Image size 250×250. Bone marrow aspirate smear: 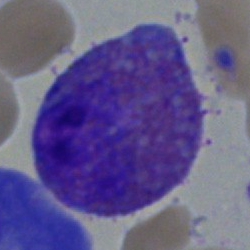 Impression → eosinophilic granulocyte.